Bone marrow smear
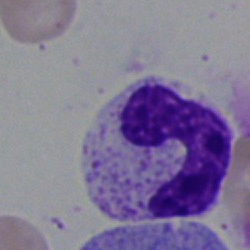{"cell_type": "band-form neutrophil"}